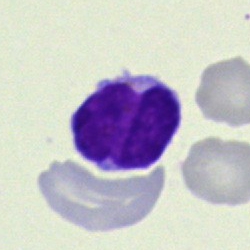

The cell type is lymphocyte.